Bone marrow aspirate smear
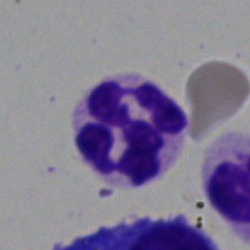The classification is segmented neutrophil.